Bone marrow smear. 40× oil immersion
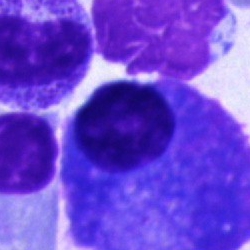

Q: Identify the cell.
A: Plasmacyte.